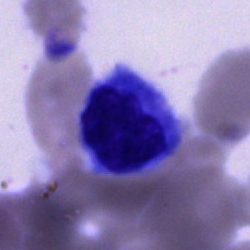
Cell = unidentifiable cell.